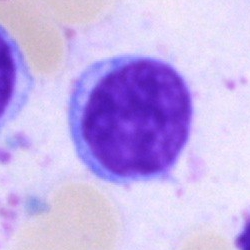 This is a lymphocyte.